Bone marrow aspirate smear: 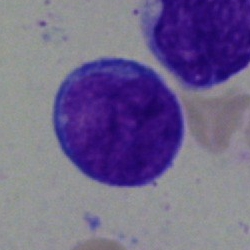

Q: What is the morphological classification of this cell?
A: This is a blast.